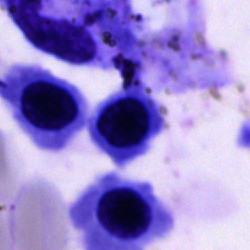Cell = nucleated red cell.